Peripheral blood smear
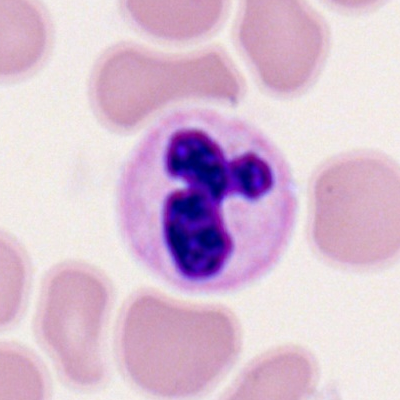
Impression → neutrophil (segmented).